Peripheral blood film: 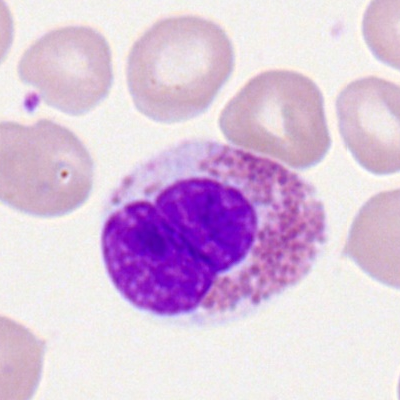
{"cell_type": "eosinophil"}